Bone marrow smear; Pappenheim-stained
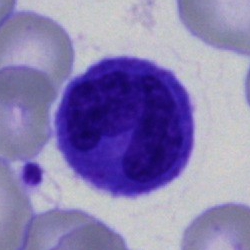Morphology consistent with a monocyte.